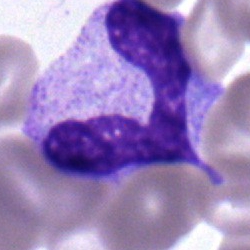

A stab cell on a bone marrow smear.